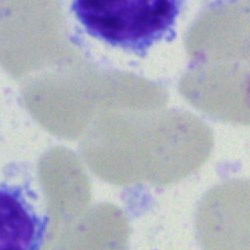

Q: What type of cell is this?
A: It is an unidentifiable cell.